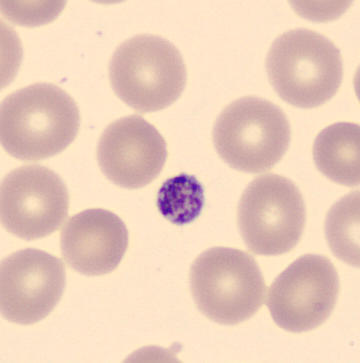

The cell type is platelet.